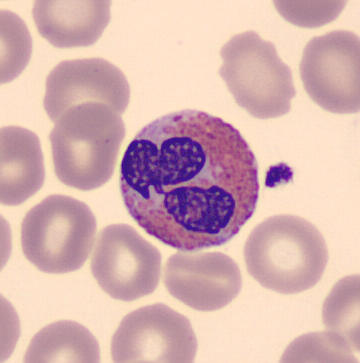
Classification — eosinophilic granulocyte. Acquisition: Peripheral blood smear; cropped around one cell.